Bone marrow aspirate smear · 40× objective, oil immersion · Pappenheim-stained — 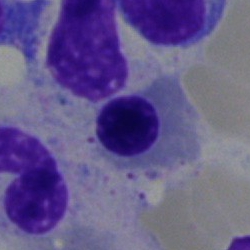

Morphology consistent with a normoblast.